Bone marrow smear — 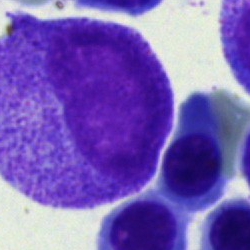

Morphology — myelocyte.